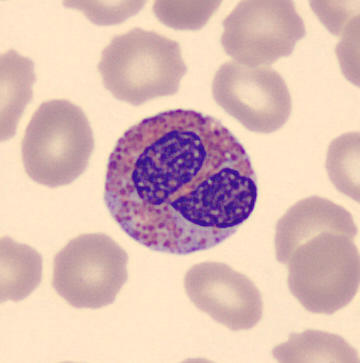 Q: What type of cell is this?
A: This is an eosinophil.